Image size 250×250; bone marrow aspirate smear.
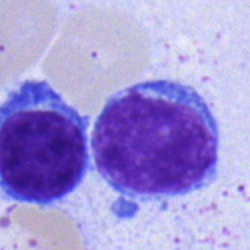 This is a lymphocyte.